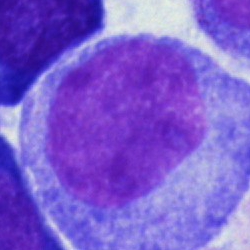Bone marrow aspirate smear, cell at the center — progranulocyte.